Bone marrow aspirate smear:
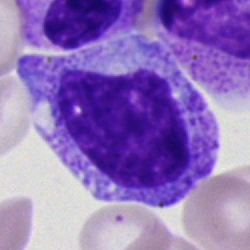
Q: What is shown here?
A: Myelocyte.